Peripheral blood smear · 100× objective, oil immersion — 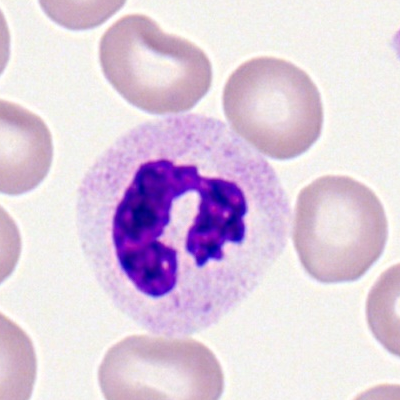Q: What is the morphological classification of this cell?
A: A neutrophil (segmented).